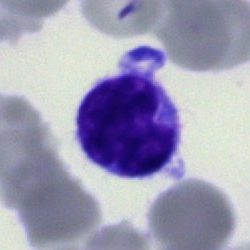
A lymphocyte on a bone marrow smear.